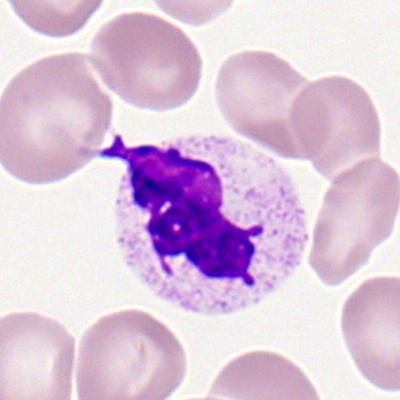
Cell type — neutrophil (segmented).